Bone marrow aspirate smear
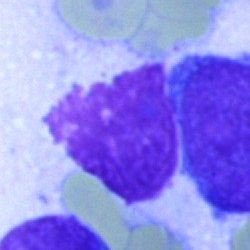 Showing an artifact.